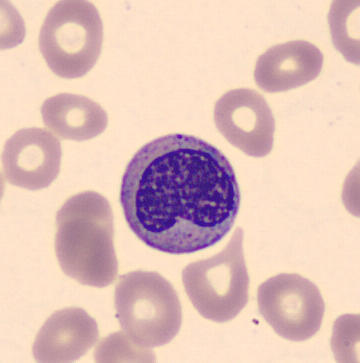
Q: What cell is this?
A: It is a metamyelocyte.